Bone marrow smear — 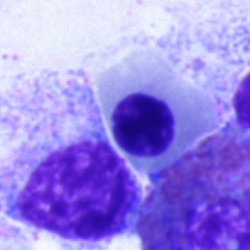

Impression — nucleated red blood cell.